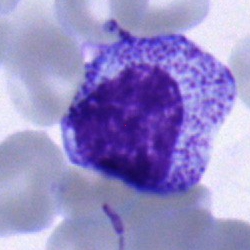 Q: What cell is this?
A: It is a myelocyte.